Peripheral blood smear. Field centered on one cell:
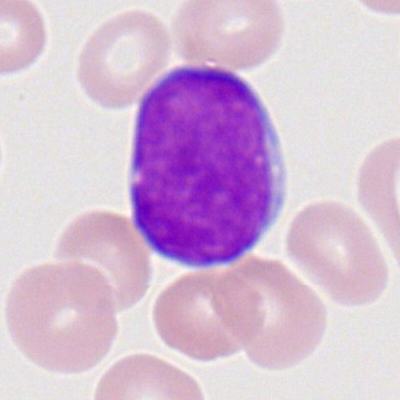

Cell at the center identified as a myeloblast.